MGG-stained. Bone marrow smear. Brightfield, 40× oil-immersion objective
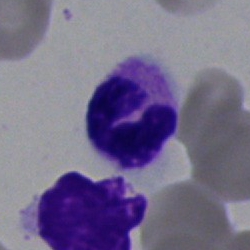 Impression — neutrophil (segmented).